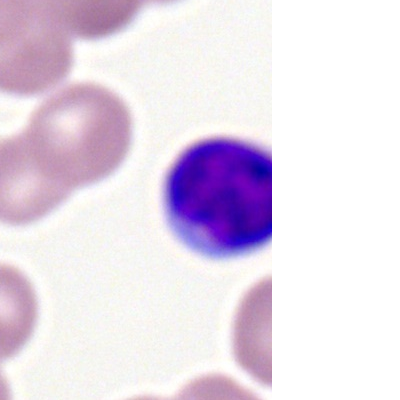Specimen: peripheral blood smear.
Cell type: lymphocyte.
Lineage: lymphoid.